Field centered on one cell. MGG-stained. Bone marrow aspirate smear — 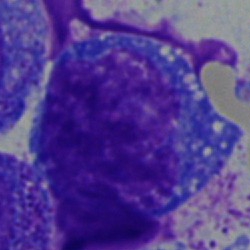
Cell type — blast.